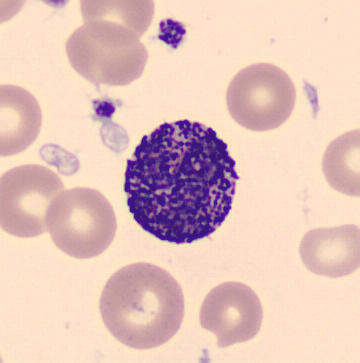

Specimen: peripheral blood smear.
Classification: basophilic granulocyte.